Bone marrow smear:
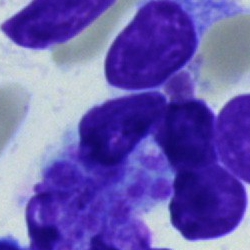Morphology → lymphocyte.